Field centered on one cell. Bone marrow smear. May-Grünwald-Giemsa stain: 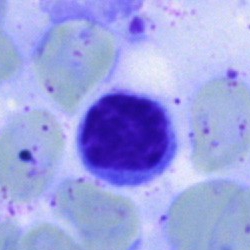 Classification = lymphocyte.